100× oil immersion. Peripheral blood film. Romanowsky-type stain
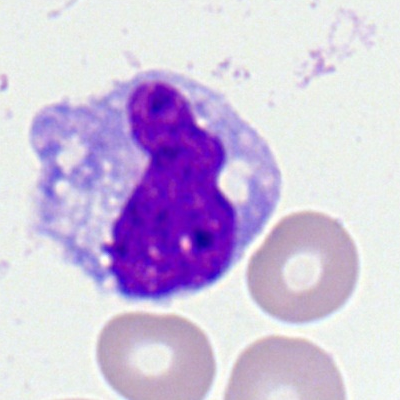

Morphology consistent with a monocyte.